Bone marrow aspirate smear — 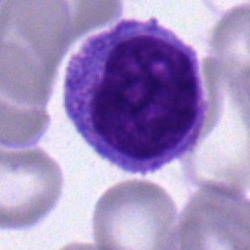 The classification is monocyte.